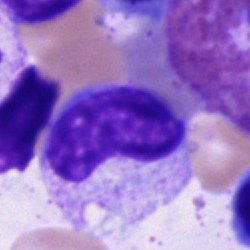

Q: What is shown here?
A: It is a metamyelocyte.